Bone marrow aspirate smear — 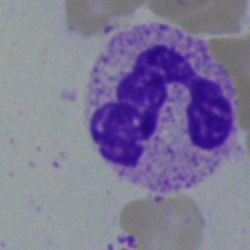
Morphological class = neutrophil (segmented).